Bone marrow smear
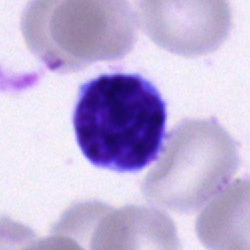 A lymphocyte.